Field centered on one cell; image size 250×250; bone marrow aspirate smear.
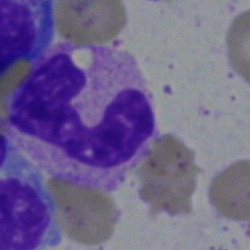 Cell type: polymorphonuclear neutrophil.